Bone marrow aspirate smear: 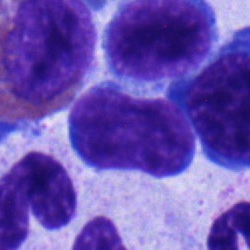
Impression — lymphocyte.